Bone marrow smear; May-Grünwald-Giemsa/Pappenheim stain; 40× objective, oil immersion — 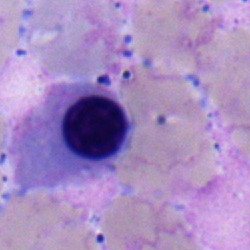
A normoblast.